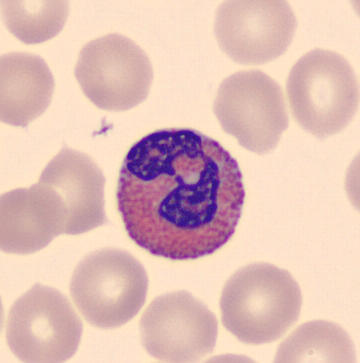
Morphology → eosinophilic granulocyte.